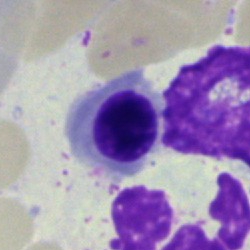 Showing a normoblast.